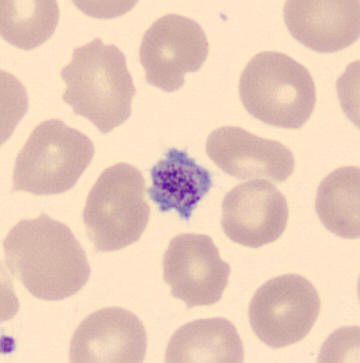
Platelet.